Bone marrow smear — 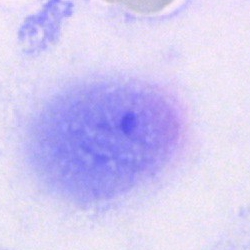Q: What is shown here?
A: This is an artefact.